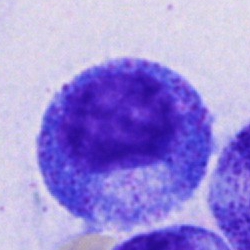
Q: What cell is this?
A: It is a promyelocyte.